Bone marrow smear.
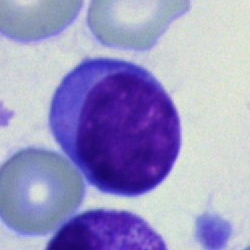

Cell at the center identified as a blast.